Bone marrow smear — 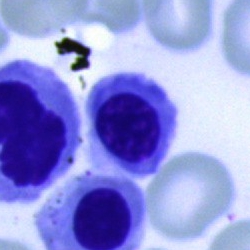

Morphological class = normoblast.